Peripheral blood smear — 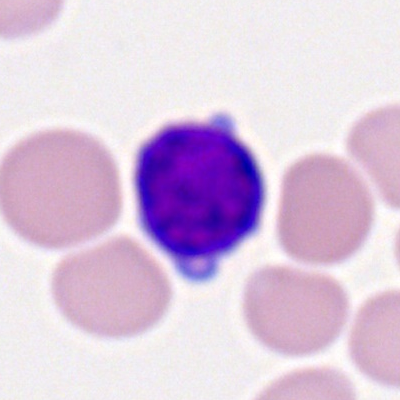

The morphological class is typical lymphocyte.